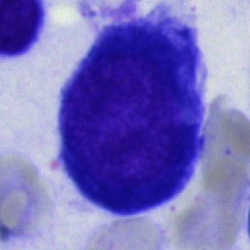

Specimen: bone marrow aspirate smear.
Cell type: pronormoblast.
Lineage: erythroid.